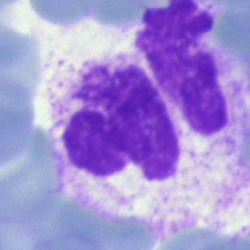
Q: What is shown here?
A: It is an artifact.